Bone marrow aspirate smear.
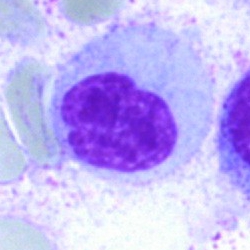
Artefact.